Bone marrow aspirate smear.
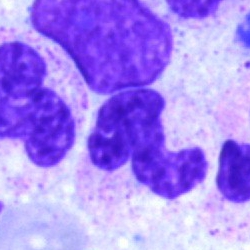Cell type = polymorphonuclear neutrophil.